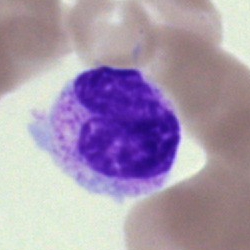

Q: What is the morphological classification of this cell?
A: It is a band neutrophil.